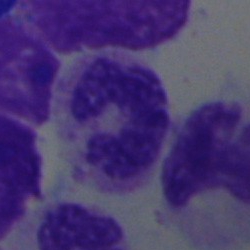 Cell at the center identified as a neutrophil (segmented).